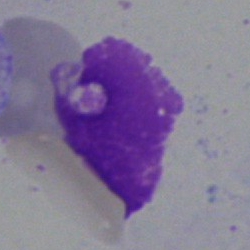Q: What is shown here?
A: It is an artifact.